Cell of interest centered in the field; bone marrow aspirate smear.
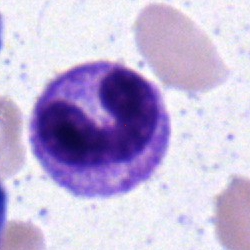 This is a neutrophil (band).